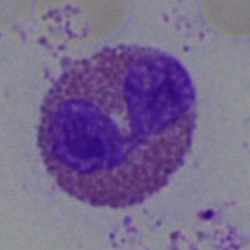Morphology — eosinophilic granulocyte.